Bone marrow smear · May-Grünwald-Giemsa stain:
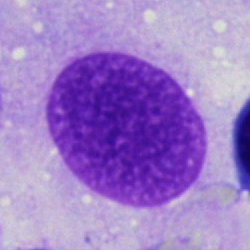
Cell type: artifact.